May-Grünwald-Giemsa/Pappenheim stain; 250×250; bone marrow aspirate smear
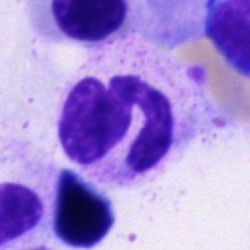 This is a segmented neutrophil.